Bone marrow smear:
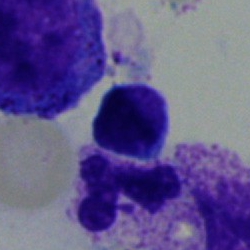

A lymphocyte.